Bone marrow aspirate smear · single-cell crop: 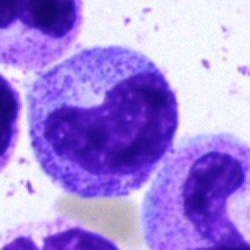

Classification: metamyelocyte.